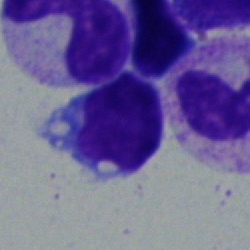
Specimen: bone marrow smear.
Cell type: lymphocyte.
Lineage: lymphoid.